Bone marrow smear · brightfield microscopy, 40× oil immersion:
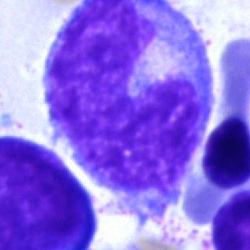Q: Identify the cell.
A: Monocyte.